Bone marrow aspirate smear
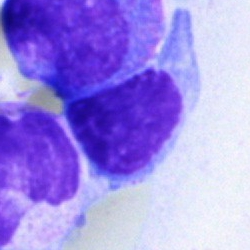Impression — lymphocyte.